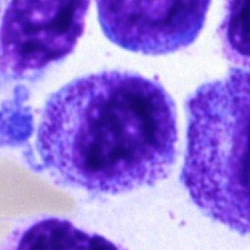
Cell at the center identified as a myelocyte.